Single-cell crop; 250×250; bone marrow aspirate smear — 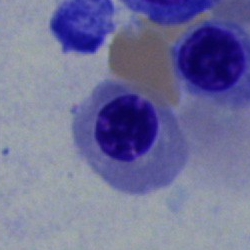Showing an erythroblast.